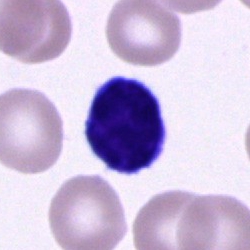
Cell type = lymphocyte.